Bone marrow aspirate smear · 40× objective, oil immersion
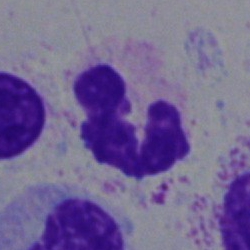 Morphology — segmented neutrophil.